Bone marrow aspirate smear — 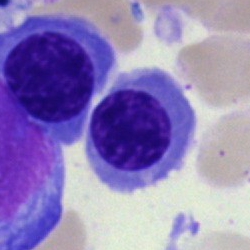
Specimen: bone marrow aspirate smear.
Morphological class: nucleated red cell.